Bone marrow aspirate smear
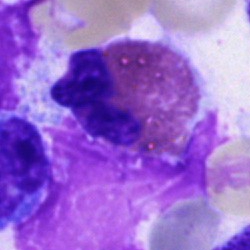
Cell at the center identified as an eosinophil.